Bone marrow smear · brightfield microscopy, 40× oil immersion.
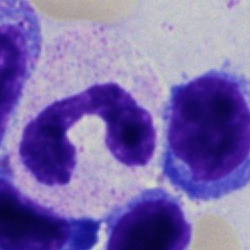 Q: Which cell type is shown here?
A: Segmented neutrophil.